Bone marrow smear
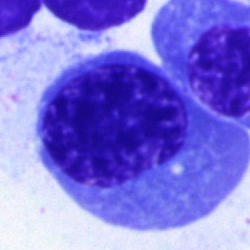Impression — nucleated red blood cell.